Bone marrow smear:
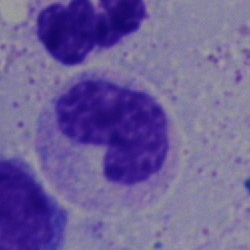Cell = neutrophil (band).